Bone marrow smear — 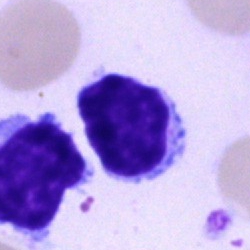 Morphology consistent with a lymphocyte.